Bone marrow smear; 250 by 250 pixels: 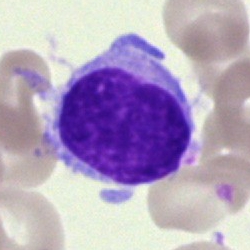Specimen: bone marrow aspirate smear.
Cell type: hairy cell.